Bone marrow smear: 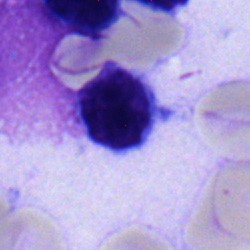Cell = lymphocyte.